May-Grünwald-Giemsa stain · bone marrow smear · 40× objective, oil immersion: 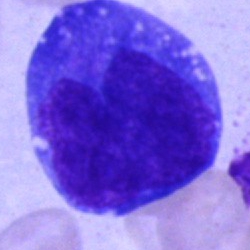Specimen: bone marrow smear.
Cell type: blast cell.